Bone marrow smear:
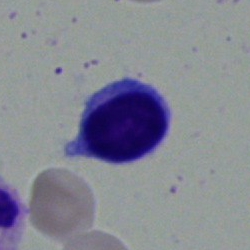 Specimen: bone marrow aspirate smear.
Cell type: lymphocyte.
Lineage: lymphoid.